400×400 px; peripheral blood film.
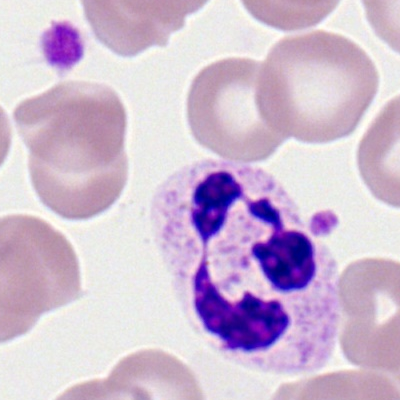Morphological class: neutrophil (segmented).